Brightfield microscopy, 40× oil immersion; bone marrow smear: 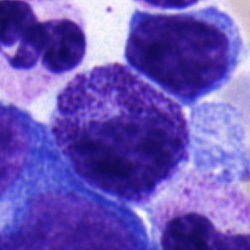
Cell type = myelocyte.